Bone marrow smear:
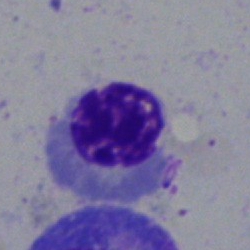
Specimen: bone marrow smear.
Classification: nucleated red blood cell.
Lineage: erythroid.